Bone marrow aspirate smear:
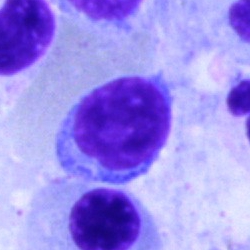

Q: What type of cell is this?
A: A lymphocyte.